Cell of interest centered in the field; May-Grünwald-Giemsa stain; bone marrow aspirate smear
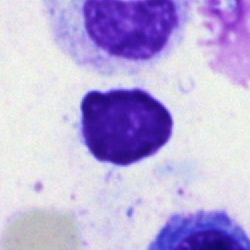

Morphological class = artefact.